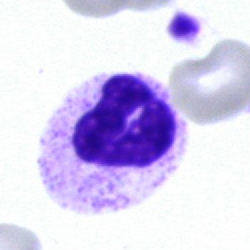

Impression — polymorphonuclear neutrophil.